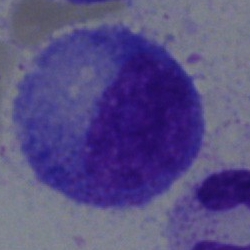
This is a promyelocyte.